Bone marrow aspirate smear.
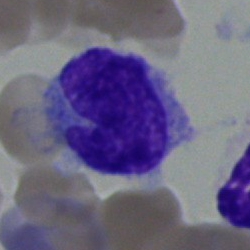

Morphology → monocyte.